Bone marrow aspirate smear:
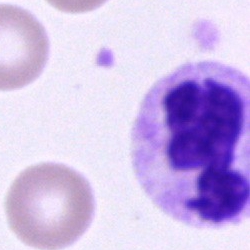

Cell type: neutrophil (segmented).